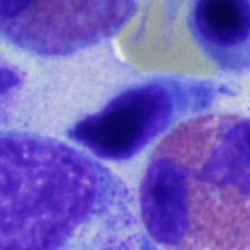Impression — lymphocyte.